Cropped around one cell. Bone marrow smear. 40× objective, oil immersion
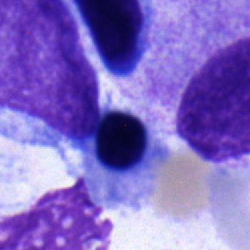

Q: What is shown here?
A: This is a nucleated red blood cell.